Bone marrow smear
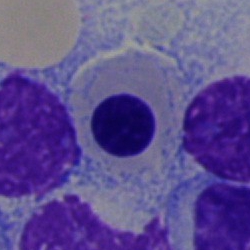
The cell is erythroblast.